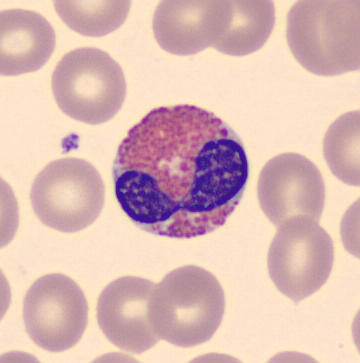Q: What is this?
A: An eosinophilic granulocyte.
Image: Peripheral blood film; 360×363 px.